Bone marrow aspirate smear — 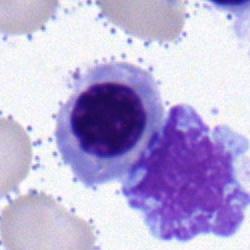
Q: Which cell type is shown here?
A: This is an erythroblast.